Bone marrow aspirate smear.
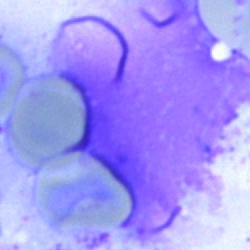Cell type — artefact.